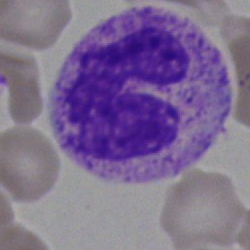Classification: polymorphonuclear neutrophil.